Bone marrow smear; 250×250
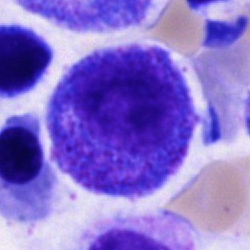
Specimen: bone marrow aspirate smear.
Cell: promyelocyte.
Lineage: myeloid.